Bone marrow aspirate smear:
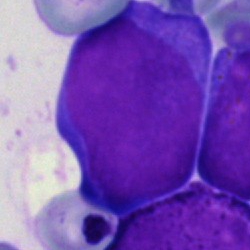 A blast.